250×250 px · bone marrow aspirate smear — 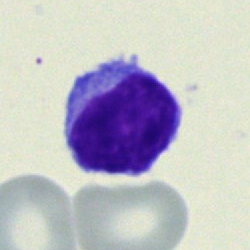A lymphocyte.